400 by 400 pixels; Romanowsky-stained; peripheral blood smear
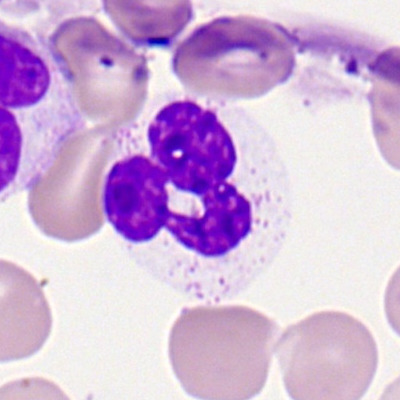
A polymorphonuclear neutrophil.